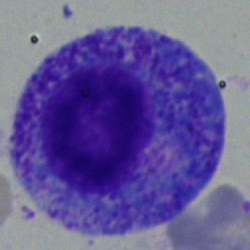The cell shown is a progranulocyte.